Bone marrow aspirate smear.
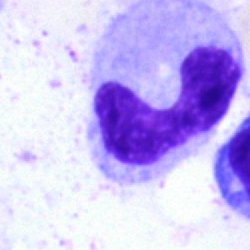A band-form neutrophil.